40× oil immersion. 250×250 px. Bone marrow smear.
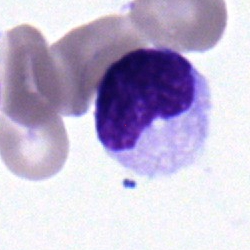
{"cell_type": "metamyelocyte"}